Bone marrow aspirate smear: 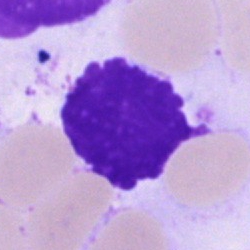

Classification — artifact.